Bone marrow aspirate smear.
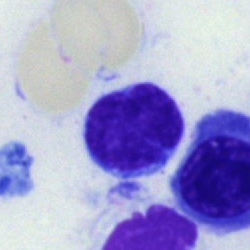

Q: Identify the cell.
A: Lymphocyte.